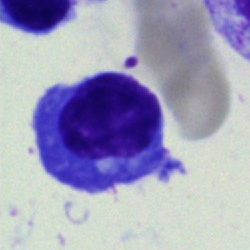
Cell type: plasmacyte.